Bone marrow aspirate smear; MGG-stained: 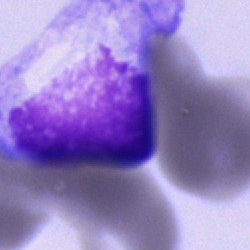
An unidentifiable cell.